Bone marrow smear.
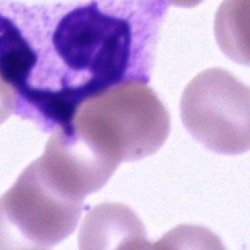

Impression → segmented neutrophil.